Bone marrow smear · 40× objective, oil immersion · 250×250 px.
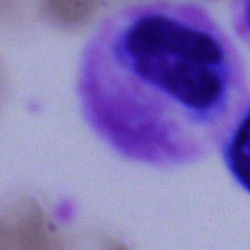

Cell — artefact.